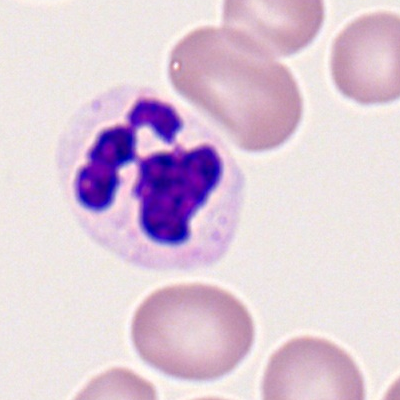

Cell at the center identified as a segmented neutrophil.